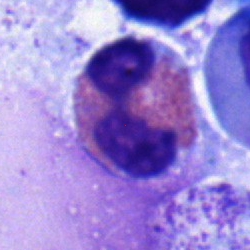
Morphology consistent with an eosinophil.